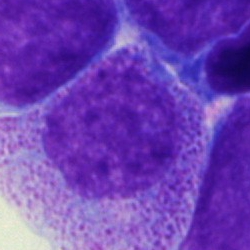Cell = progranulocyte.